Bone marrow smear:
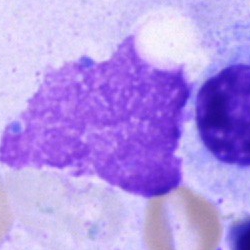
An artefact.